Bone marrow aspirate smear; cell of interest centered in the field.
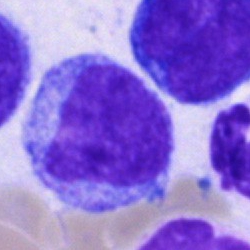
Cell type: blast cell.